Bone marrow smear: 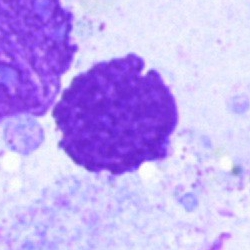 Morphology consistent with an artefact.